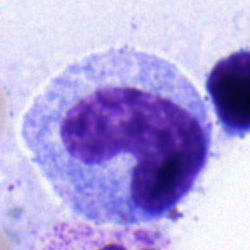
Classification — band neutrophil.